Bone marrow smear — 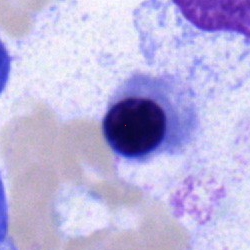
{"cell_type": "nucleated red blood cell", "lineage": "erythroid"}